Bone marrow aspirate smear
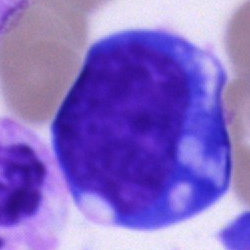
A pronormoblast.